Peripheral blood smear: 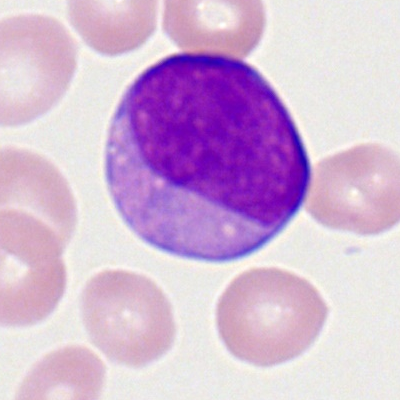 Cell at the center identified as a myeloid blast.